250×250; brightfield, 40× oil-immersion objective; bone marrow smear: 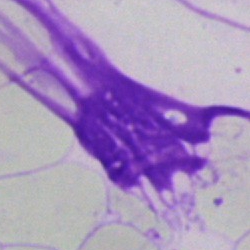

Cell type = artifact.